Bone marrow smear: 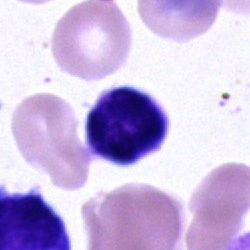

{"cell_type": "lymphocyte"}